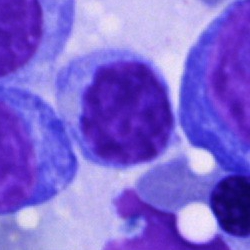

Single-cell crop from a bone marrow smear: lymphocyte.